Bone marrow smear; cropped around one cell; 40× oil immersion
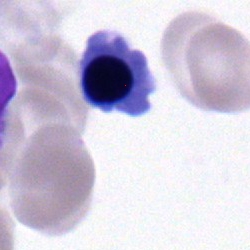 Classification: normoblast.